Bone marrow aspirate smear.
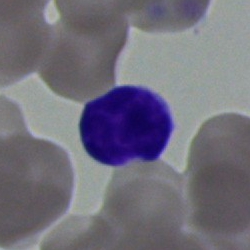

The cell shown is a lymphocyte.